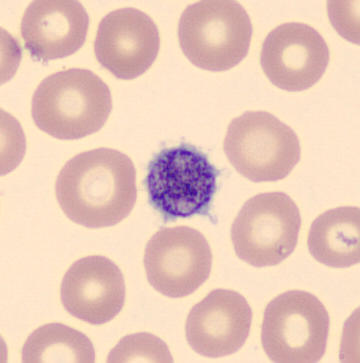{"cell_type": "thrombocyte"}

Peripheral blood smear. May-Grünwald-Giemsa-stained.